Bone marrow smear — 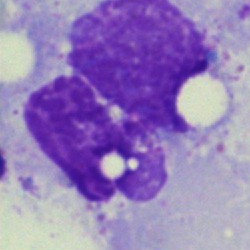

Cell — artifact.